Cell of interest centered in the field · image size 250×250 · bone marrow smear.
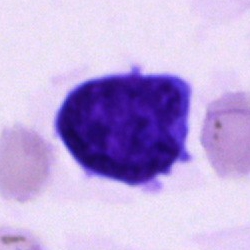The morphological class is blast cell.